Bone marrow smear. Brightfield microscopy, 40× oil immersion: 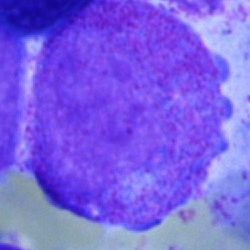 Specimen: bone marrow smear.
Morphological class: progranulocyte.
Lineage: myeloid.